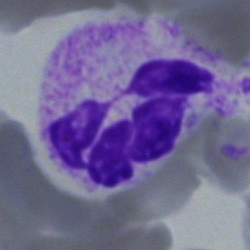Showing a segmented neutrophil.